Bone marrow smear
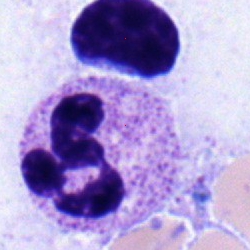 Q: Which cell type is shown here?
A: Polymorphonuclear neutrophil.